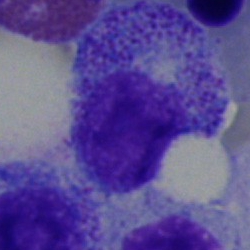The cell shown is a promyelocyte.